Bone marrow smear · brightfield microscopy, 40× oil immersion · cell of interest centered in the field
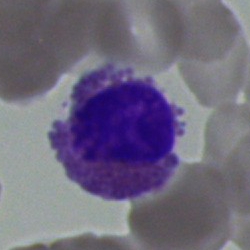Classification — eosinophil.